Bone marrow smear:
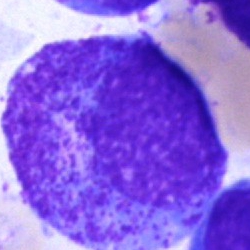
The cell is progranulocyte.